Bone marrow smear — 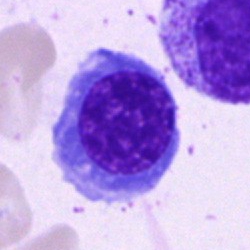Nucleated red cell.